Bone marrow smear:
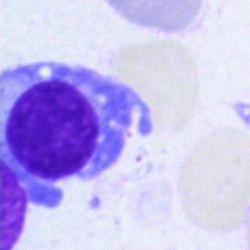
The morphological class is plasma cell.